Peripheral blood smear:
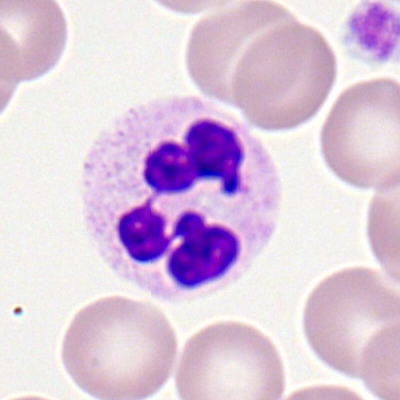

Specimen: peripheral blood smear.
Cell type: segmented neutrophil.
Lineage: myeloid.